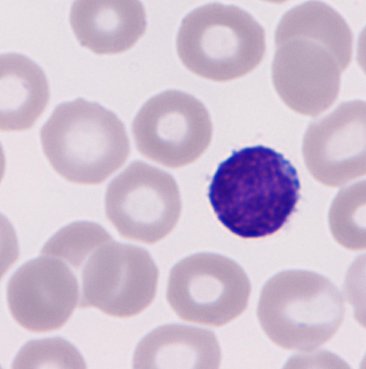 Cell at the center identified as a lymphocyte.

Acquisition: May-Grünwald-Giemsa-stained · peripheral blood film.